Bone marrow aspirate smear — 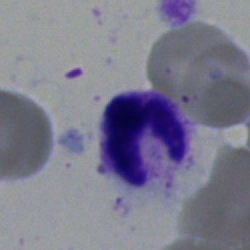

The morphological class is neutrophil (segmented).